40× objective, oil immersion; bone marrow smear:
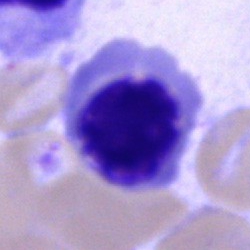 Erythroblast.